Bone marrow aspirate smear · 250 by 250 pixels: 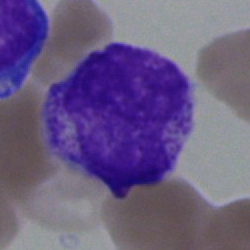

Q: Identify the cell.
A: A myelocyte.